Bone marrow smear:
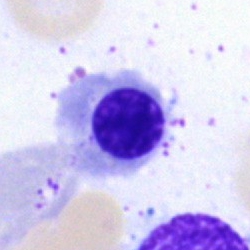

Morphology consistent with an erythroblast.